Peripheral blood smear; cell of interest centered in the field — 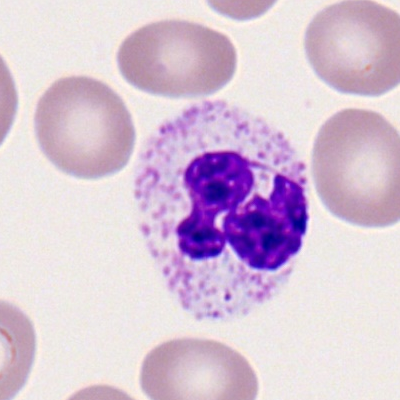

Specimen: peripheral blood film.
Cell type: neutrophil (segmented).